Bone marrow aspirate smear · MGG-stained — 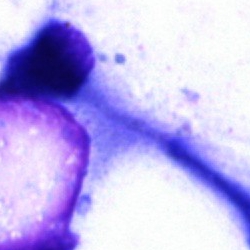 Cell type — artifact.